Bone marrow aspirate smear — 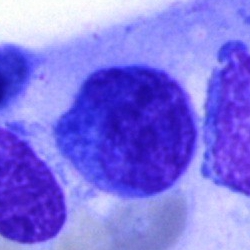 Q: What cell is this?
A: Unidentifiable cell.